Bone marrow smear; brightfield, 40× oil-immersion objective — 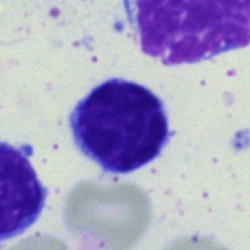 Showing a lymphocyte.